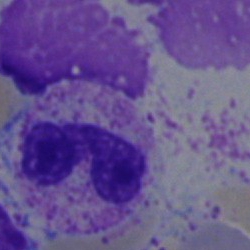Q: Which cell type is shown here?
A: A segmented neutrophil.